Image size 250×250; Pappenheim-stained; bone marrow aspirate smear:
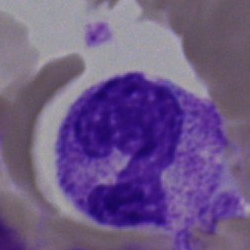The cell shown is a polymorphonuclear neutrophil.